Brightfield microscopy, 40× oil immersion; bone marrow aspirate smear
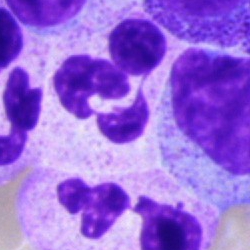The cell shown is a segmented neutrophil.